Bone marrow aspirate smear. May-Grünwald-Giemsa/Pappenheim stain:
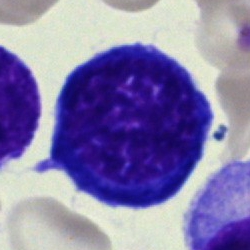

Morphology consistent with a nucleated red blood cell.